Bone marrow aspirate smear.
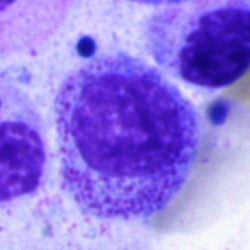
Specimen: bone marrow aspirate smear.
Cell type: myelocyte.
Lineage: myeloid.